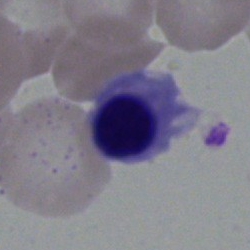 Specimen: bone marrow smear.
Morphological class: normoblast.
Lineage: erythroid.